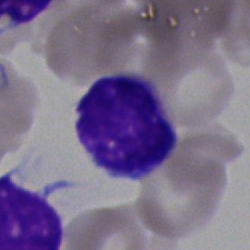
Showing a lymphocyte.